May-Grünwald-Giemsa stain; bone marrow aspirate smear; brightfield, 40× oil-immersion objective:
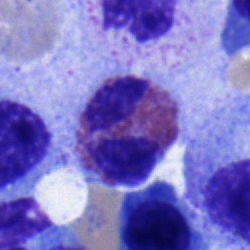The cell shown is an eosinophil.